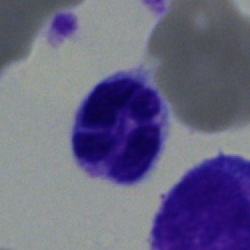A polymorphonuclear neutrophil on a bone marrow smear.